Image size 250×250; bone marrow aspirate smear:
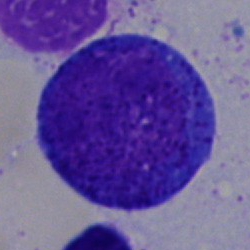Cell — promyelocyte.